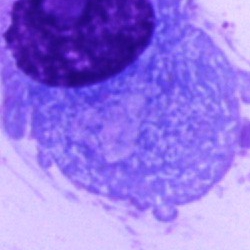
Single-cell crop from a bone marrow smear: plasmacyte.